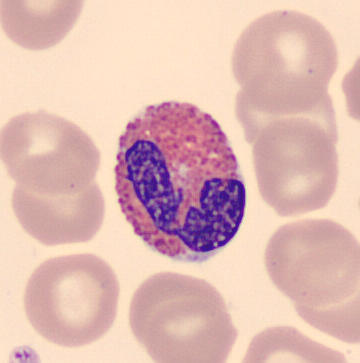 Morphology — eosinophilic granulocyte. Acquisition: Peripheral blood film; CellaVision DM96 digital cell image.